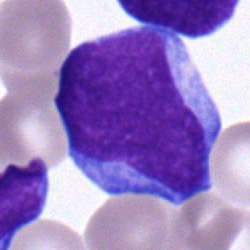 Bone marrow smear showing a blast.